Bone marrow aspirate smear. 40× objective, oil immersion. Pappenheim-stained
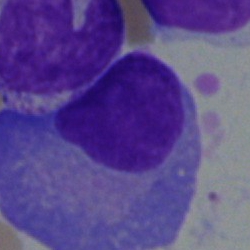Specimen: bone marrow smear.
Cell: plasma cell.